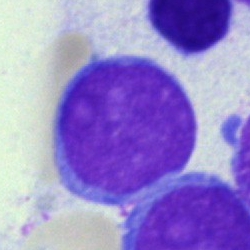
Q: What is the morphological classification of this cell?
A: This is a blast cell.